Bone marrow smear. May-Grünwald-Giemsa/Pappenheim stain
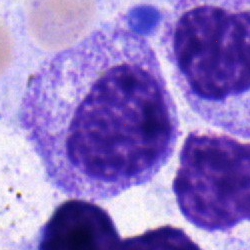Impression — myelocyte.